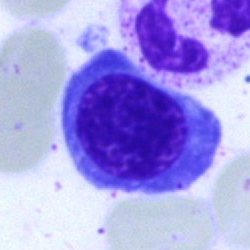Impression → erythroblast.